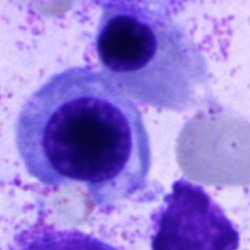Specimen: bone marrow aspirate smear.
Cell: nucleated red cell.
Lineage: erythroid.